Bone marrow aspirate smear; Pappenheim-stained:
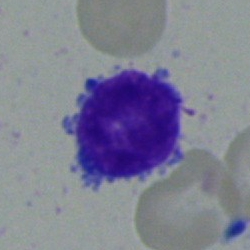The cell shown is a blast.